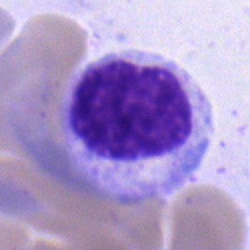
{"cell_type": "metamyelocyte"}